Bone marrow aspirate smear:
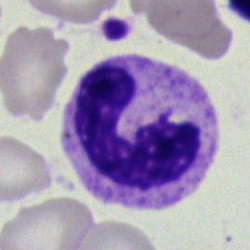Classification — stab cell.